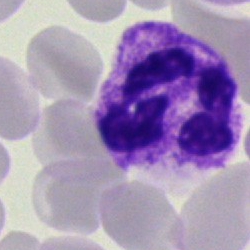Q: Which cell type is shown here?
A: A neutrophil (segmented).